Bone marrow aspirate smear
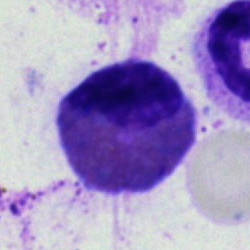

Classification = eosinophilic granulocyte.